Bone marrow aspirate smear · May-Grünwald-Giemsa/Pappenheim stain · cropped around one cell
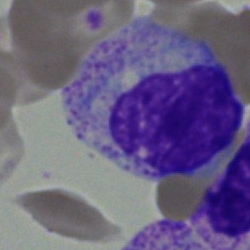
Specimen: bone marrow smear.
Cell: myelocyte.
Lineage: myeloid.